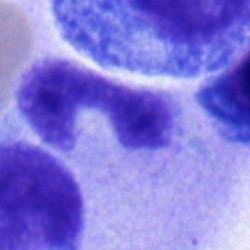
The classification is band neutrophil.